40× objective, oil immersion; bone marrow smear
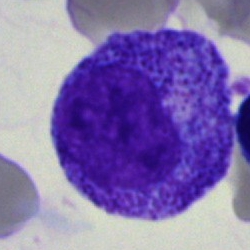
Cell type: progranulocyte.